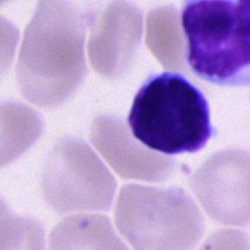Bone marrow aspirate smear, cell at the center — lymphocyte.